Peripheral blood film
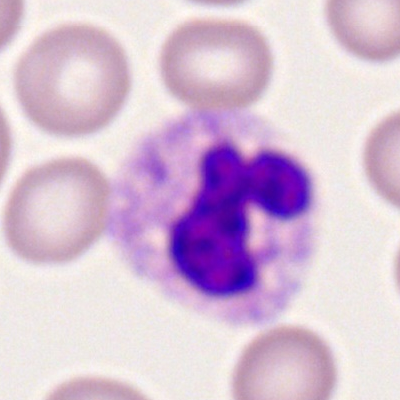

This is a neutrophil (segmented).